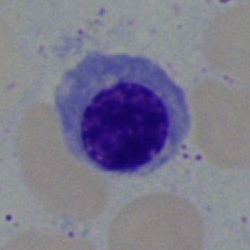 Cell type = nucleated red cell.